Bone marrow aspirate smear.
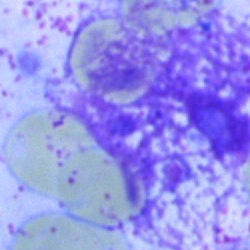An artifact.